Bone marrow aspirate smear: 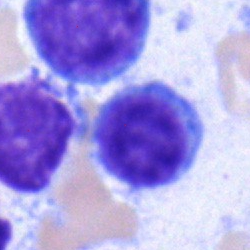

Q: Identify the cell.
A: A lymphocyte.